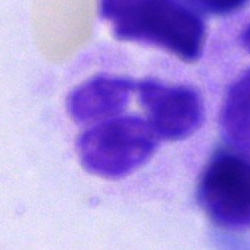Cell type: segmented neutrophil.